Bone marrow aspirate smear · cropped around one cell — 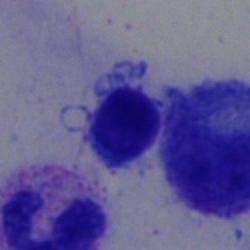 A lymphocyte.